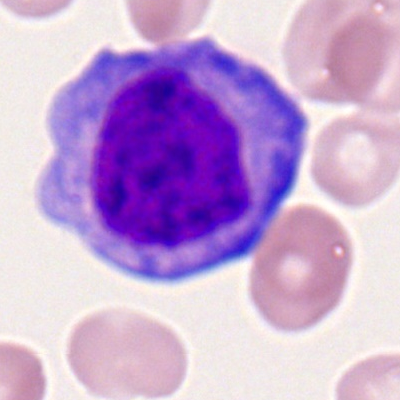Specimen: peripheral blood smear.
Morphological class: myeloblast.
Lineage: myeloid.